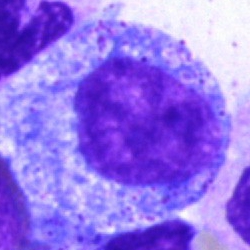Q: Identify the cell.
A: Promyelocyte.